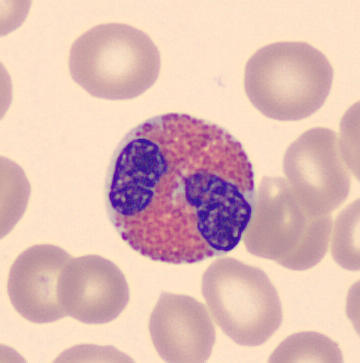Peripheral blood smear. Morphology consistent with an eosinophilic granulocyte.